Image size 250×250 · bone marrow smear: 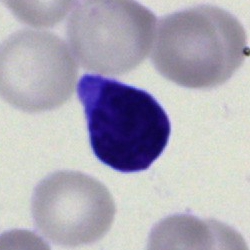

Cell at the center identified as a blast.